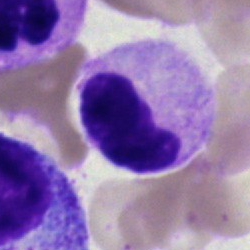This is a band neutrophil.